Bone marrow aspirate smear; cropped around one cell; 250×250 px
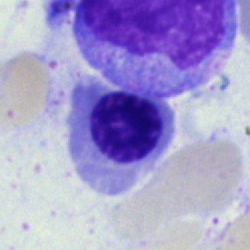
An erythroblast.